Bone marrow aspirate smear: 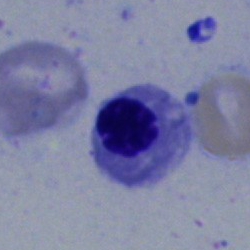

Showing an erythroblast.